Bone marrow aspirate smear: 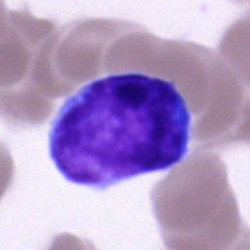
{"cell_type": "lymphocyte", "lineage": "lymphoid"}